Image size 250×250. Bone marrow smear
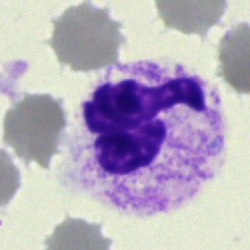Impression — segmented neutrophil.